Bone marrow aspirate smear.
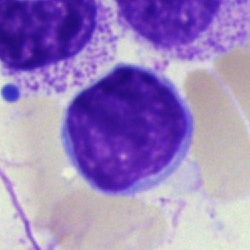Q: What cell is this?
A: Lymphocyte.